Bone marrow smear
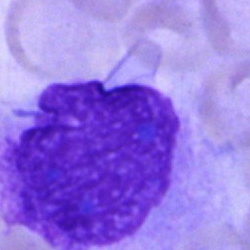 Showing a blast cell.